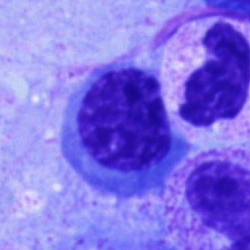 Morphology — normoblast.